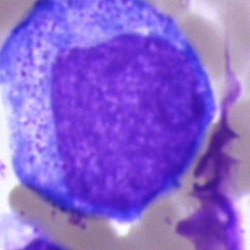

Q: Identify the cell.
A: Progranulocyte.